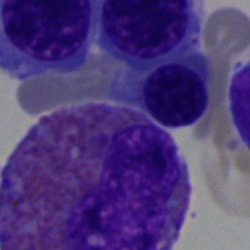 Cell type — eosinophilic granulocyte.